Bone marrow smear · field centered on one cell
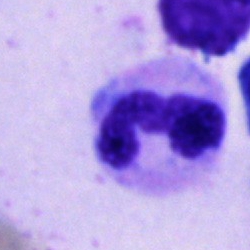 This is a neutrophil (segmented).